Bone marrow aspirate smear.
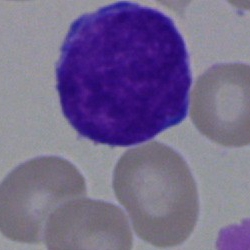 Classification — blast cell.